Bone marrow aspirate smear. Cropped around one cell
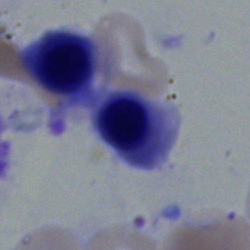 Nucleated red blood cell.